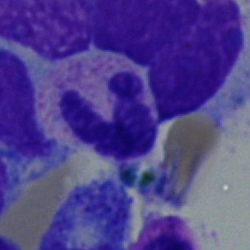
{"cell_type": "neutrophil (segmented)", "lineage": "myeloid"}